Bone marrow aspirate smear
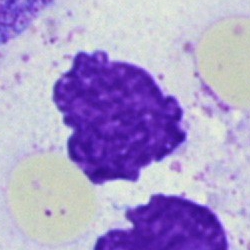
The morphological class is artifact.